Bone marrow smear · Pappenheim-stained · brightfield, 40× oil-immersion objective.
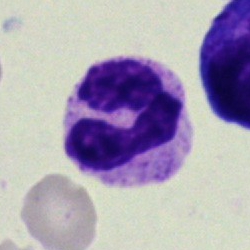

Showing a neutrophil (band).